Pappenheim-stained. Bone marrow smear. Single-cell crop — 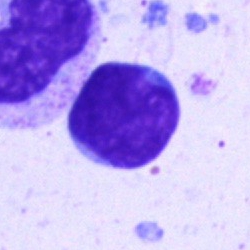 Q: What is shown here?
A: A lymphocyte.